Bone marrow smear
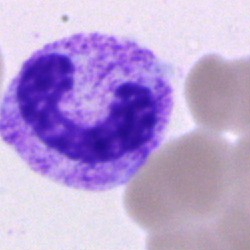

Q: What is shown here?
A: It is a band-form neutrophil.